Single-cell crop. Bone marrow aspirate smear: 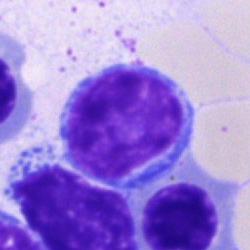
Impression — lymphocyte.